Bone marrow smear.
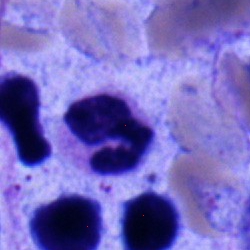
Cell at the center identified as a polymorphonuclear neutrophil.